Brightfield microscopy, 40× oil immersion; bone marrow aspirate smear — 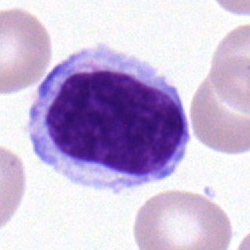

This is a lymphocyte.